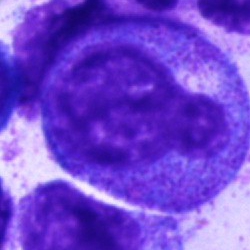
Specimen: bone marrow smear.
Classification: promyelocyte.